Cropped around one cell · bone marrow smear
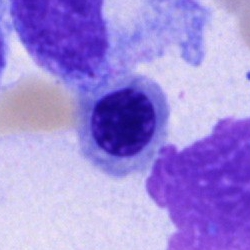
Impression → erythroblast.